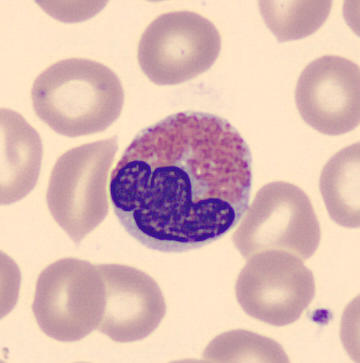

Cell type — eosinophil.